Bone marrow aspirate smear · brightfield, 40× oil-immersion objective:
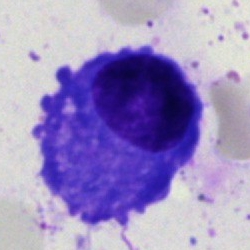This is a plasma cell.